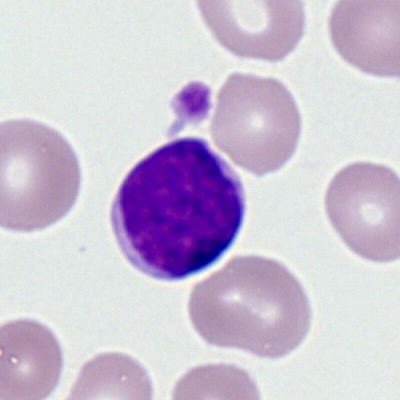
Cell: lymphocyte.